Brightfield, 40× oil-immersion objective; bone marrow smear.
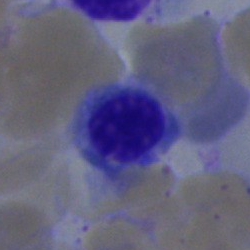Classification — normoblast.